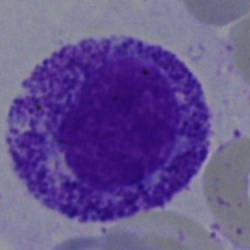

Q: What is the morphological classification of this cell?
A: A myelocyte.